Bone marrow smear:
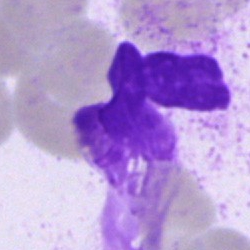 The cell shown is a segmented neutrophil.